Bone marrow smear
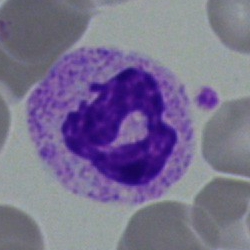

Showing a polymorphonuclear neutrophil.